Bone marrow aspirate smear. 250×250. Brightfield microscopy, 40× oil immersion — 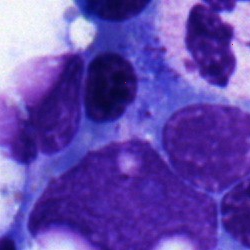

Specimen: bone marrow aspirate smear.
Morphological class: nucleated red blood cell.
Lineage: erythroid.